Bone marrow smear · 40× objective, oil immersion:
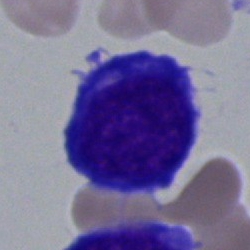Impression → nucleated red cell.